Bone marrow smear — 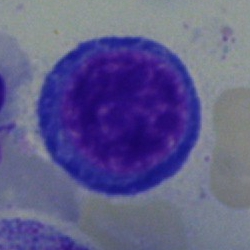A pronormoblast.